Image size 250×250; bone marrow aspirate smear: 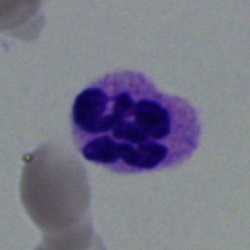 Q: Which cell type is shown here?
A: This is a polymorphonuclear neutrophil.